Bone marrow smear — 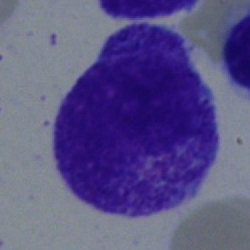 Q: What is shown here?
A: Progranulocyte.